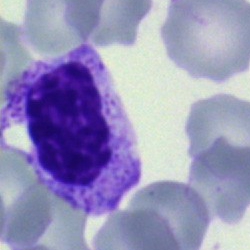Single-cell crop from a bone marrow smear: myelocyte.